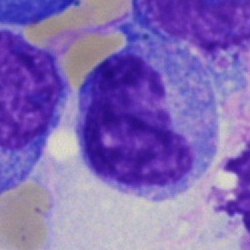
Bone marrow aspirate smear, cell at the center — monocyte.